Cropped around one cell · bone marrow aspirate smear:
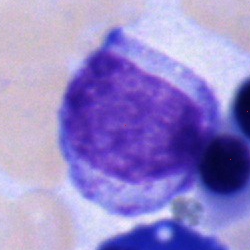 A myelocyte.